Bone marrow smear. May-Grünwald-Giemsa/Pappenheim stain
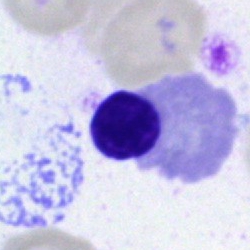 Morphological class: normoblast.